May-Grünwald-Giemsa/Pappenheim stain · bone marrow smear
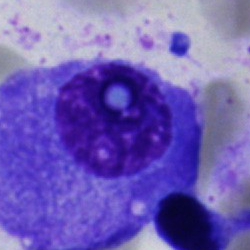Cell = plasmacyte.